Peripheral blood film
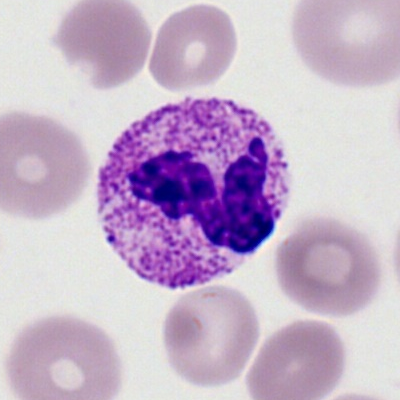{"cell_type": "segmented neutrophil", "lineage": "myeloid"}